Cell of interest centered in the field · 250×250 · bone marrow aspirate smear:
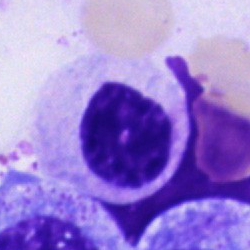 Cell — unidentifiable cell.